Brightfield, 40× oil-immersion objective; bone marrow smear — 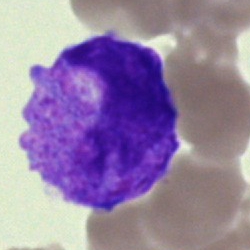 Q: What is the morphological classification of this cell?
A: It is a blast.